Bone marrow aspirate smear · 40× oil immersion — 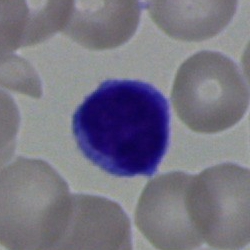

Showing a lymphocyte.